Bone marrow smear; 250×250 px:
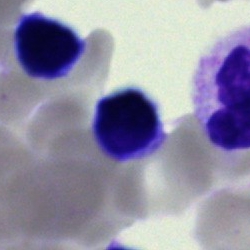Classification = lymphocyte.